250×250. Bone marrow smear — 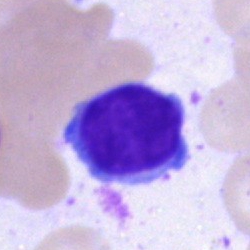

Showing a lymphocyte.